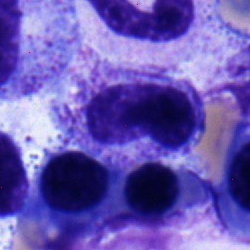

The morphological class is metamyelocyte.